Bone marrow aspirate smear
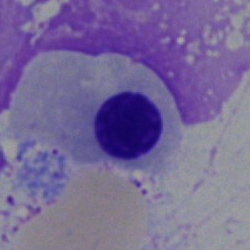Impression — nucleated red blood cell.